Image size 250×250 · field centered on one cell · bone marrow aspirate smear:
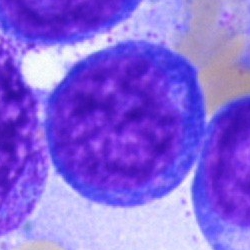
The cell is erythroblast.